Bone marrow aspirate smear: 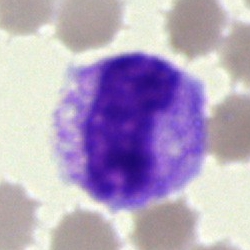

Q: Which cell type is shown here?
A: A stab cell.